Single-cell crop; bone marrow smear; May-Grünwald-Giemsa stain:
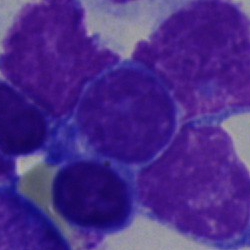Cell: lymphocyte.